250×250 px. Bone marrow smear. May-Grünwald-Giemsa stain — 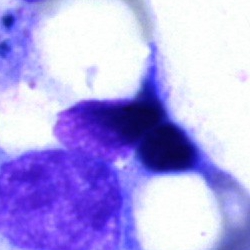

Q: What is shown here?
A: Artefact.